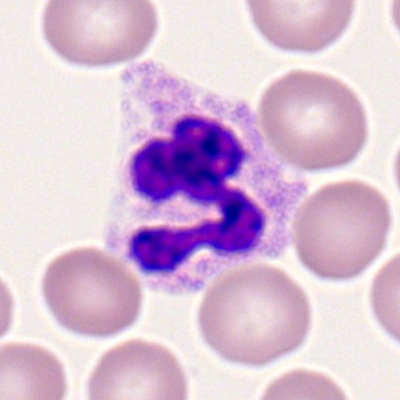
Impression — segmented neutrophil.